Pappenheim-stained; bone marrow smear; 40× objective, oil immersion:
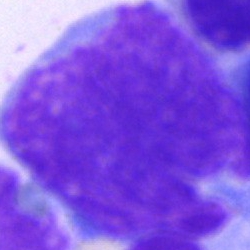Classification: artefact.